May-Grünwald-Giemsa/Pappenheim stain; bone marrow aspirate smear:
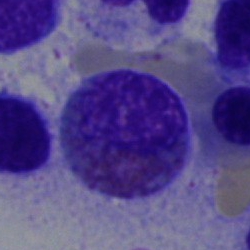 Classification: eosinophilic granulocyte.